Bone marrow aspirate smear: 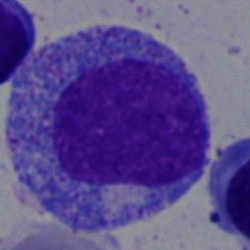
This is a promyelocyte.